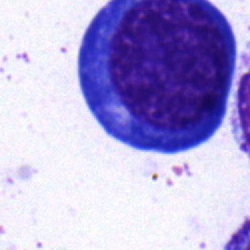 {"cell_type": "pronormoblast", "lineage": "erythroid"}